250×250; MGG-stained; bone marrow smear
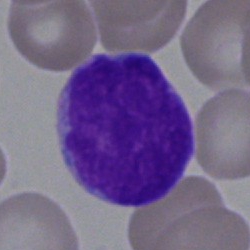
This is a blast.